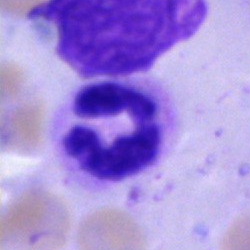
This is a polymorphonuclear neutrophil.